Field centered on one cell; bone marrow smear; May-Grünwald-Giemsa/Pappenheim stain: 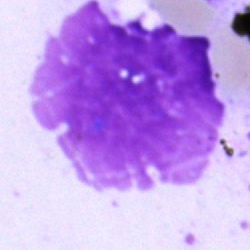
Specimen: bone marrow smear.
Cell type: artefact.